Bone marrow aspirate smear.
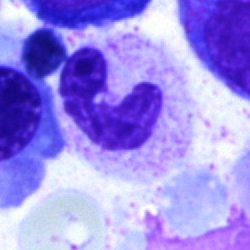 Q: What type of cell is this?
A: Polymorphonuclear neutrophil.